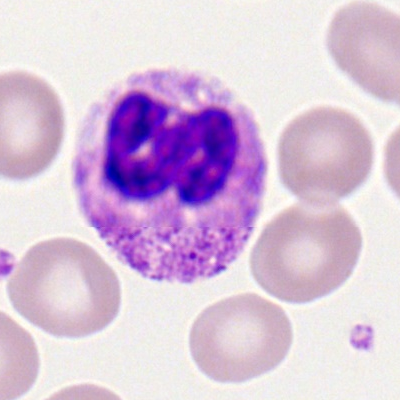Q: What is shown here?
A: It is a segmented neutrophil.